Bone marrow aspirate smear — 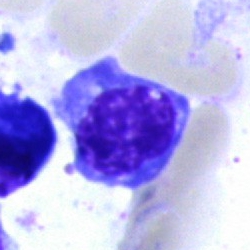

Showing an erythroblast.